Cell of interest centered in the field · bone marrow aspirate smear · Pappenheim-stained — 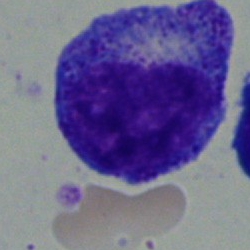

Morphology consistent with a promyelocyte.